Bone marrow aspirate smear:
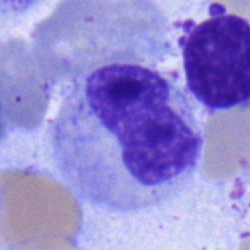
Q: Identify the cell.
A: Band neutrophil.